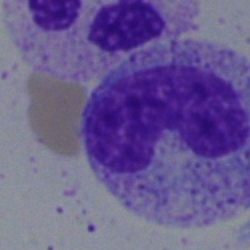 The cell type is neutrophil (band).